Bone marrow aspirate smear: 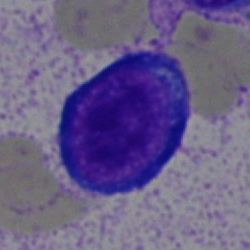 Q: Which cell type is shown here?
A: A metamyelocyte.